40× objective, oil immersion; 250 by 250 pixels; bone marrow smear:
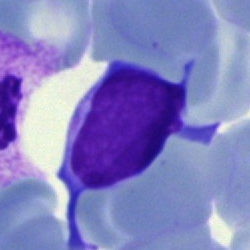Morphological class: lymphocyte.